Peripheral blood film — 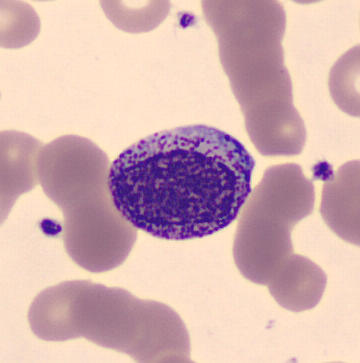Impression — myelocyte.